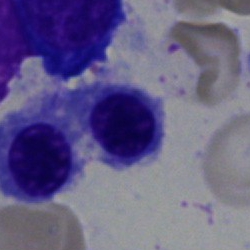

Morphology consistent with a nucleated red cell.